Bone marrow smear:
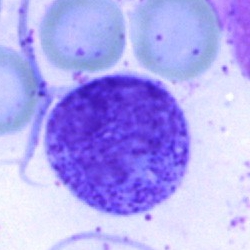 The classification is progranulocyte.